Bone marrow smear: 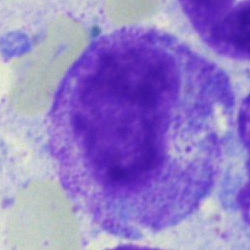The morphological class is myelocyte.